Peripheral blood smear.
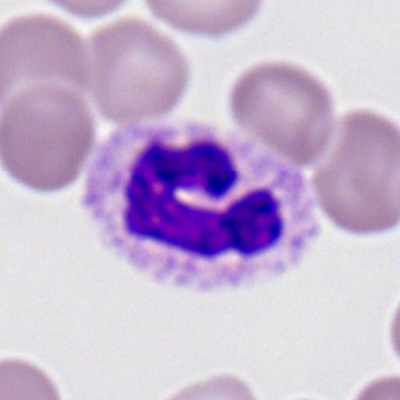 Q: Identify the cell.
A: This is a segmented neutrophil.